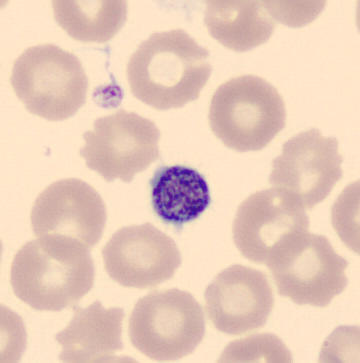 Image: Peripheral blood film.

Q: What is shown here?
A: It is a thrombocyte.